Bone marrow smear: 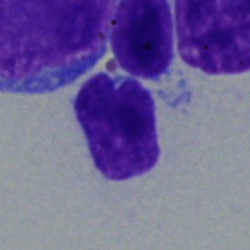The cell type is lymphocyte.